Cell of interest centered in the field · bone marrow aspirate smear — 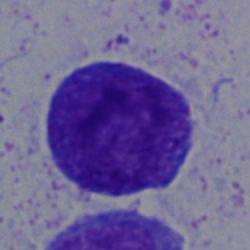Cell: lymphocyte.